Peripheral blood smear · 360 by 363 pixels · May-Grünwald-Giemsa-stained
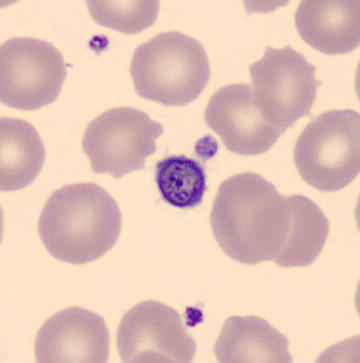
Specimen: peripheral blood smear.
Cell type: thrombocyte.